Bone marrow smear:
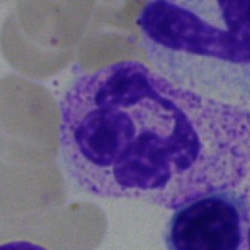

Q: What cell is this?
A: A neutrophil (segmented).